Bone marrow smear; brightfield microscopy, 40× oil immersion.
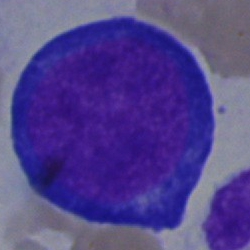Morphology → proerythroblast.